Brightfield, 40× oil-immersion objective; bone marrow aspirate smear
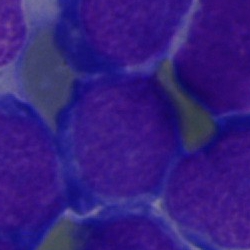

Q: What is the morphological classification of this cell?
A: A blast cell.